Cropped around one cell · bone marrow smear · image size 250×250 — 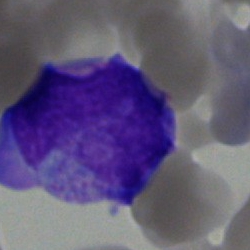Cell type: blast.